Bone marrow aspirate smear; field centered on one cell:
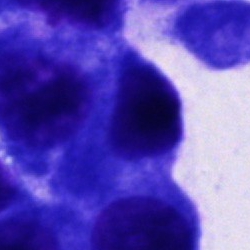Showing an other cell.